Bone marrow smear · Pappenheim-stained: 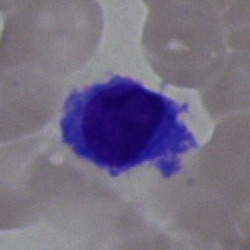
This is a plasmacyte.